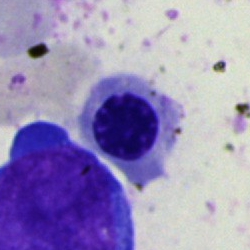
Bone marrow aspirate smear, cell at the center — nucleated red blood cell.